Bone marrow aspirate smear — 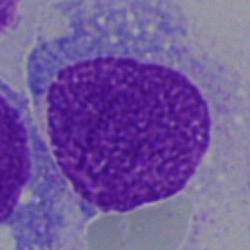Impression → blast cell.